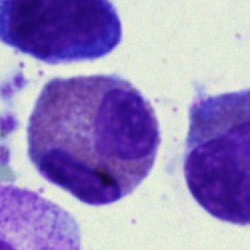
Q: Which cell type is shown here?
A: An eosinophilic granulocyte.